Single-cell crop; bone marrow aspirate smear.
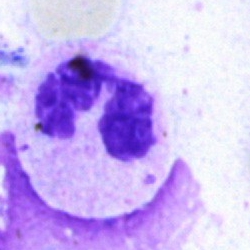Cell type: neutrophil (segmented).